Field centered on one cell · May-Grünwald-Giemsa/Pappenheim stain · bone marrow aspirate smear:
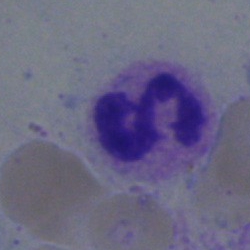Polymorphonuclear neutrophil.